Cropped around one cell. Image size 250×250. Bone marrow smear.
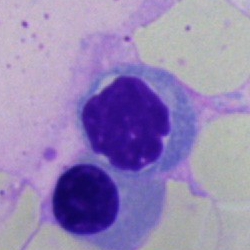Cell — nucleated red cell.